Peripheral blood smear:
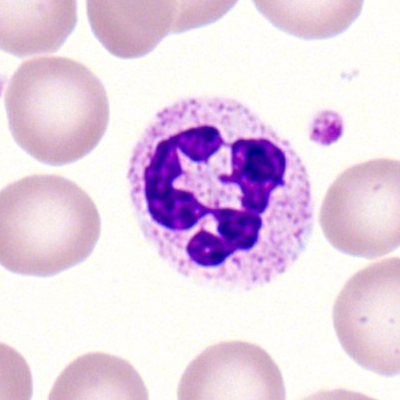Specimen: peripheral blood smear.
Cell type: neutrophil (segmented).
Lineage: myeloid.